40× objective, oil immersion. Bone marrow aspirate smear. Single-cell crop: 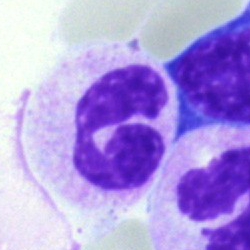Classification: polymorphonuclear neutrophil.